Bone marrow aspirate smear · image size 250×250 · brightfield microscopy, 40× oil immersion:
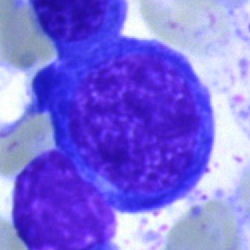
Q: What is the morphological classification of this cell?
A: An erythroblast.